Bone marrow smear: 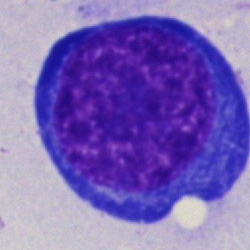
Pronormoblast.